Single-cell crop. Bone marrow aspirate smear: 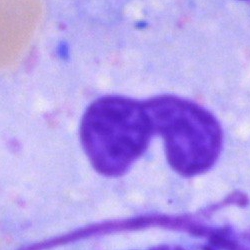
Classification — neutrophil (band).